Bone marrow aspirate smear:
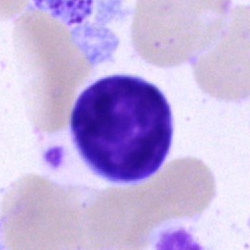This is a lymphocyte.